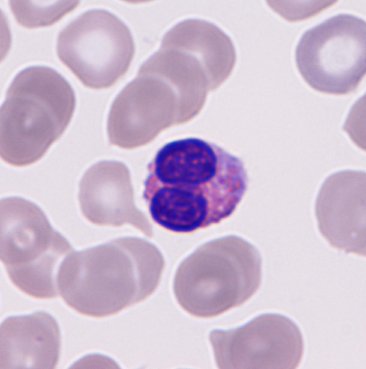

The classification is eosinophil.

Image: Peripheral blood smear.